Bone marrow aspirate smear; MGG-stained — 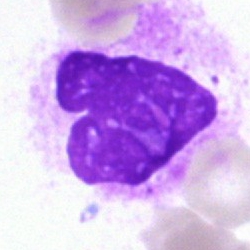 {"cell_type": "artifact"}